CellaVision DM96 digital cell image; peripheral blood smear; 360×363:
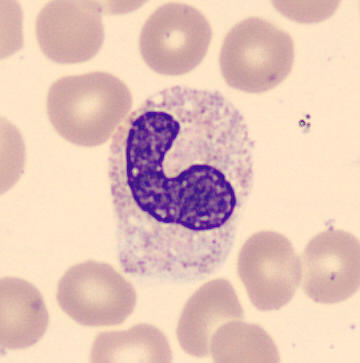Morphological class — band-form neutrophil.